Bone marrow aspirate smear:
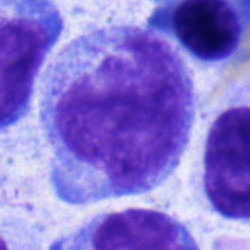 Q: What is the morphological classification of this cell?
A: A promyelocyte.